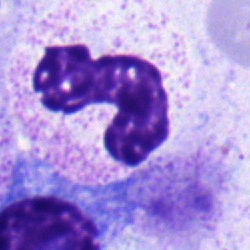Q: What is shown here?
A: A band-form neutrophil.